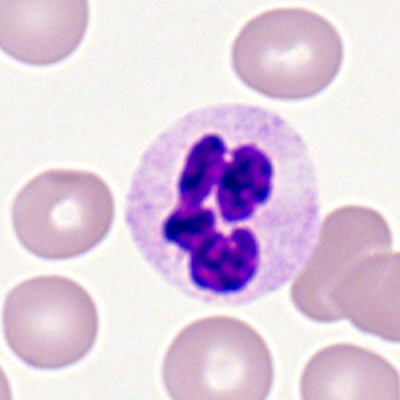Specimen: peripheral blood film.
Classification: polymorphonuclear neutrophil.
Lineage: myeloid.